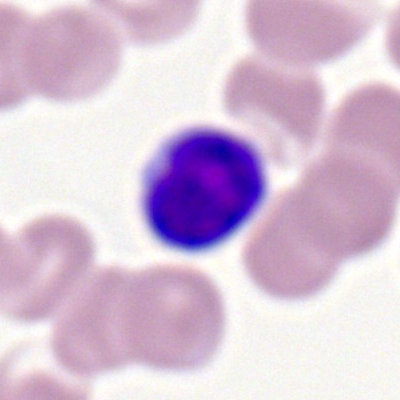

Q: What is the morphological classification of this cell?
A: It is a typical lymphocyte.